250 by 250 pixels; bone marrow smear: 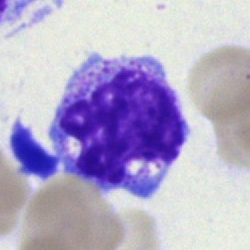Morphology consistent with a myelocyte.